Cell of interest centered in the field · bone marrow smear
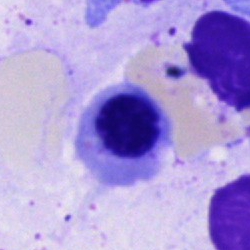

This is a nucleated red cell.